Bone marrow aspirate smear
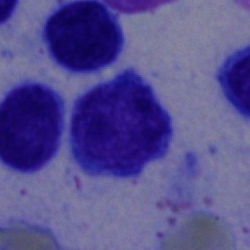

Q: What is shown here?
A: Lymphocyte.